Bone marrow smear. Brightfield, 40× oil-immersion objective. Pappenheim-stained
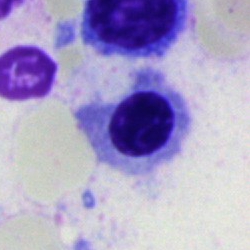

Showing a nucleated red blood cell.